Bone marrow aspirate smear: 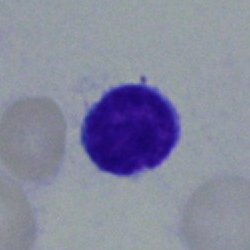 Impression → lymphocyte.